Image size 250×250. Bone marrow smear
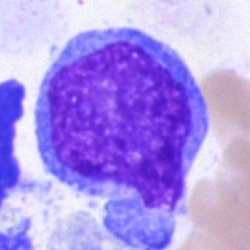

Cell type — blast.